May-Grünwald-Giemsa stain · single-cell crop · bone marrow smear: 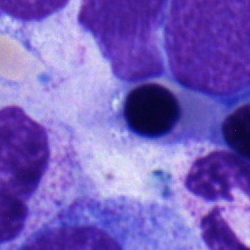 Morphology consistent with a normoblast.